Bone marrow smear.
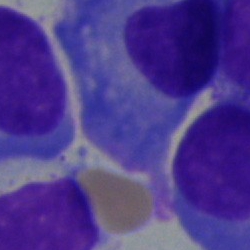Q: What cell is this?
A: Plasmacyte.